40× oil immersion · May-Grünwald-Giemsa/Pappenheim stain · bone marrow aspirate smear:
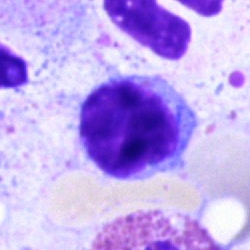Cell type = lymphocyte.